Peripheral blood film; single-cell crop.
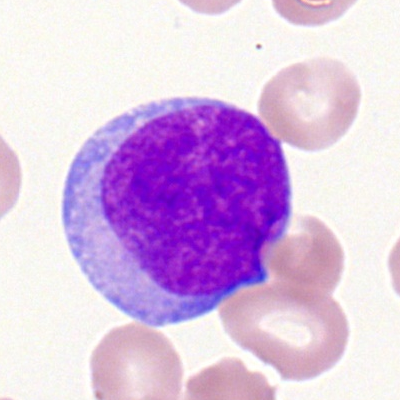 The cell shown is a myeloblast.